May-Grünwald-Giemsa/Pappenheim stain · bone marrow smear — 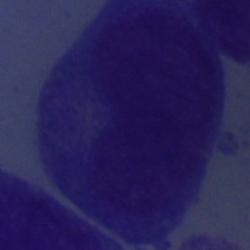 Morphology → artefact.